Bone marrow aspirate smear:
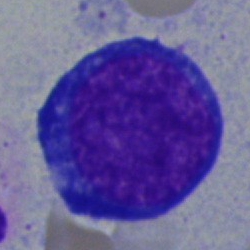 Impression — pronormoblast.